May-Grünwald-Giemsa stain. Bone marrow aspirate smear. Cropped around one cell — 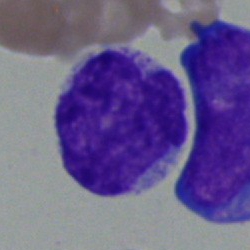

Cell at the center identified as a blast.